Bone marrow smear.
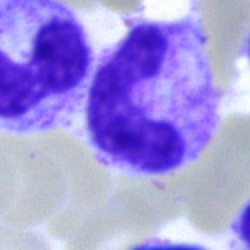 Specimen: bone marrow aspirate smear.
Cell type: stab cell.